Bone marrow aspirate smear. Field centered on one cell: 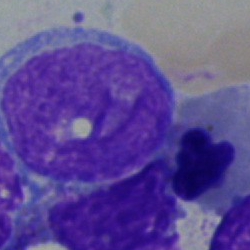

Cell type — blast cell.